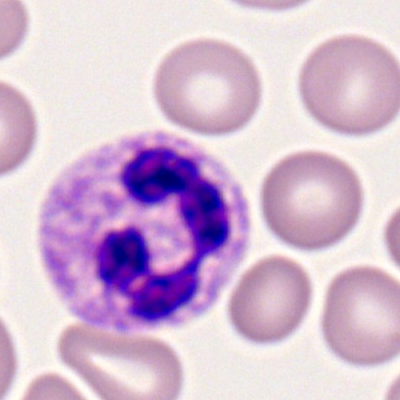Impression — neutrophil (segmented).